Bone marrow aspirate smear:
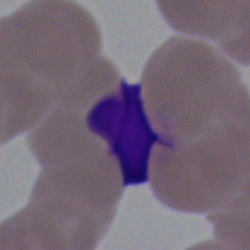 The morphological class is artefact.